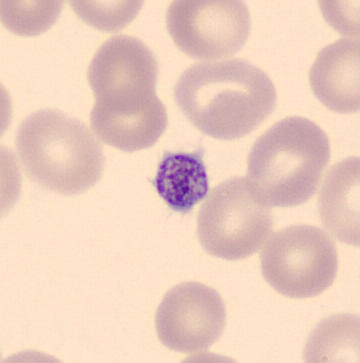

Cell type — thrombocyte.